Bone marrow aspirate smear · cell of interest centered in the field
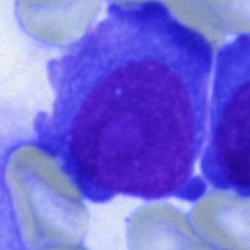Impression → plasmacyte.